Bone marrow smear. Field centered on one cell: 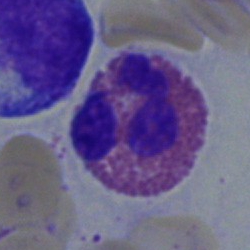 Impression → eosinophil.